Bone marrow aspirate smear · 40× objective, oil immersion:
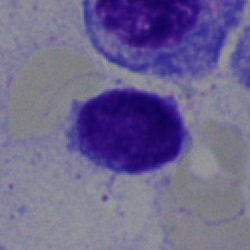The morphological class is lymphocyte.